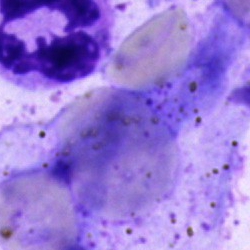 Q: What cell is this?
A: This is a polymorphonuclear neutrophil.